Single-cell crop. Bone marrow smear
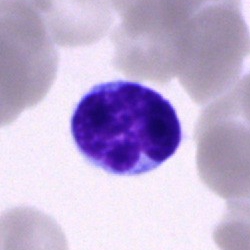Q: What is the morphological classification of this cell?
A: It is a lymphocyte.